Bone marrow aspirate smear: 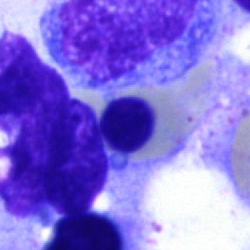

Q: What is the morphological classification of this cell?
A: This is a nucleated red cell.